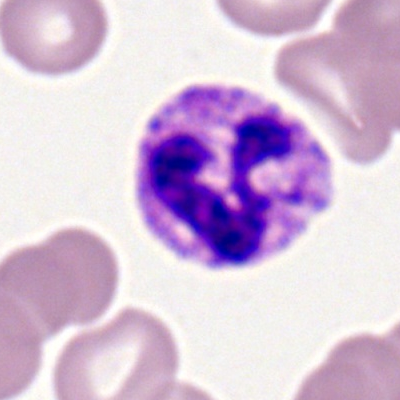Q: Identify the cell.
A: Polymorphonuclear neutrophil.